Bone marrow aspirate smear.
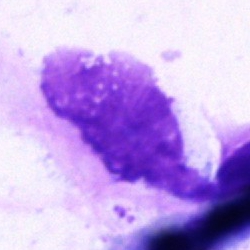

Specimen: bone marrow smear.
Morphological class: artefact.